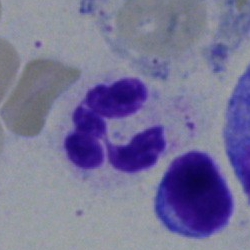Classification: neutrophil (segmented).